Bone marrow smear.
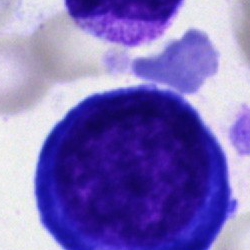The cell type is pronormoblast.